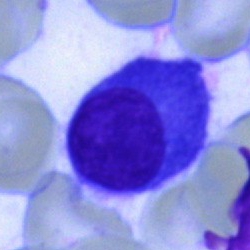Morphological class = plasma cell.